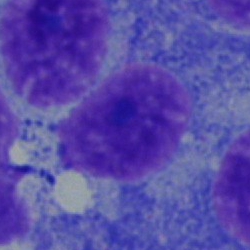

Bone marrow aspirate smear, cell at the center — plasma cell.